Bone marrow smear:
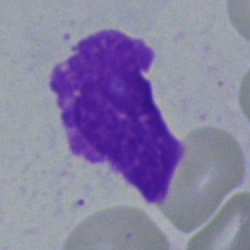{"cell_type": "artefact"}